Bone marrow aspirate smear
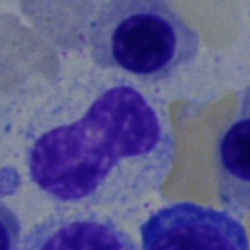
Q: Which cell type is shown here?
A: It is a metamyelocyte.